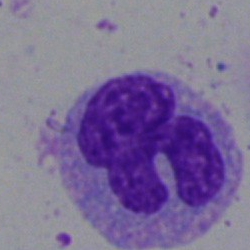
Cell: monocyte.